Bone marrow aspirate smear. 40× objective, oil immersion: 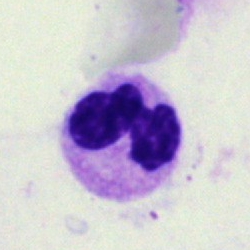 This is a polymorphonuclear neutrophil.